Bone marrow smear. May-Grünwald-Giemsa/Pappenheim stain.
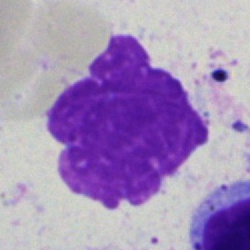

Q: What is shown here?
A: This is an artefact.